Bone marrow aspirate smear · cropped around one cell · May-Grünwald-Giemsa/Pappenheim stain.
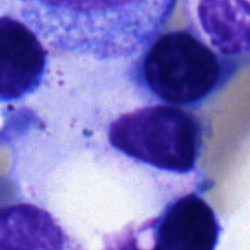

Morphology consistent with a progranulocyte.